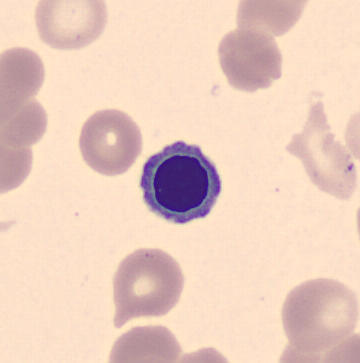Morphology consistent with an erythroblast.
Acquisition: 360 by 363 pixels · peripheral blood smear.